Bone marrow aspirate smear:
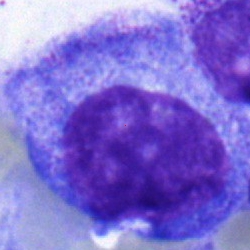
Cell — promyelocyte.